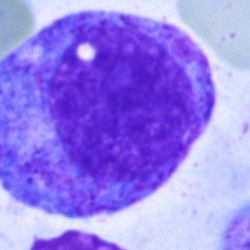
Impression — progranulocyte.